Bone marrow smear; cell of interest centered in the field
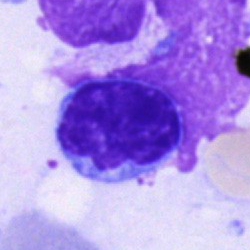 Morphology → lymphocyte.